40× objective, oil immersion; bone marrow smear; cell of interest centered in the field
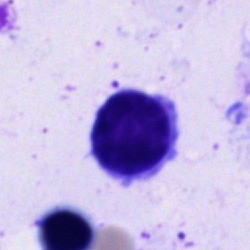 Specimen: bone marrow smear.
Cell: plasmacyte.